Peripheral blood smear — 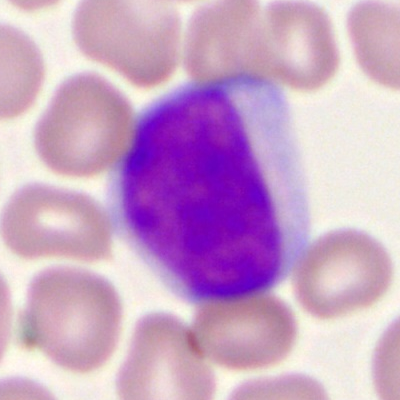

Q: Identify the cell.
A: It is a myeloblast.